Bone marrow smear · cell of interest centered in the field
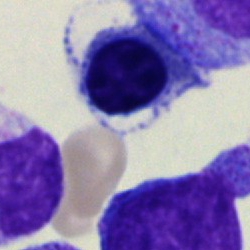
Cell — erythroblast.